Brightfield microscopy, 40× oil immersion. Bone marrow aspirate smear: 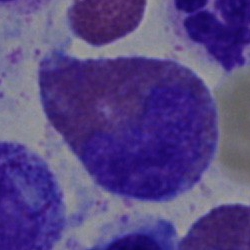 Classification = eosinophil.